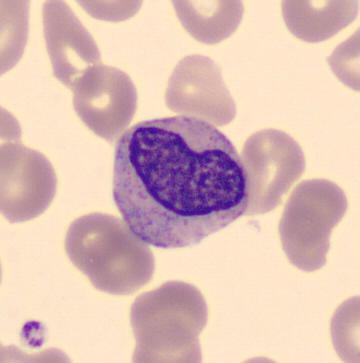Acquisition: Image size 360×363; peripheral blood smear. Cell type: metamyelocyte.